100× objective, oil immersion. Peripheral blood smear: 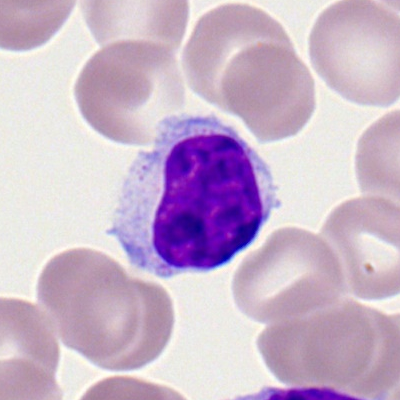
Q: Which cell type is shown here?
A: Lymphocyte.